Bone marrow smear:
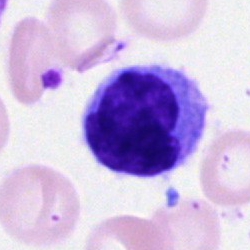

Morphology consistent with a lymphocyte.